May-Grünwald-Giemsa stain · bone marrow aspirate smear:
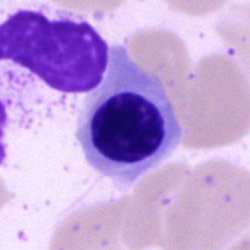
Morphological class — nucleated red cell.